Bone marrow aspirate smear
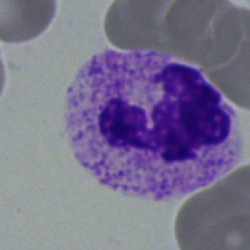

Cell = polymorphonuclear neutrophil.